Bone marrow aspirate smear
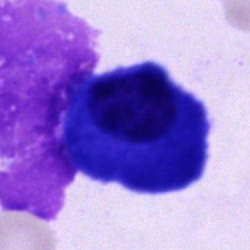

Q: What type of cell is this?
A: Plasmacyte.